Peripheral blood film · CellaVision DM96 digital cell image:
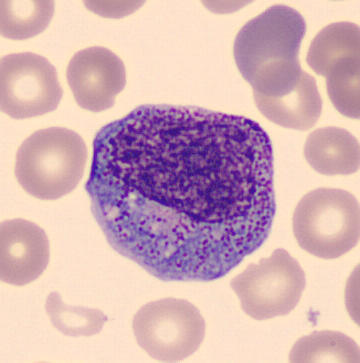Morphology consistent with a progranulocyte.